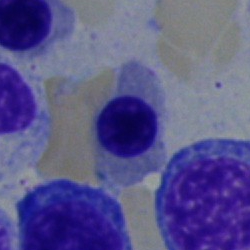 Bone marrow smear showing a nucleated red cell.